Bone marrow aspirate smear:
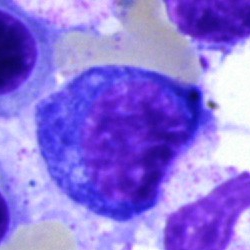
Cell = erythroblast.